Peripheral blood smear. 400×400.
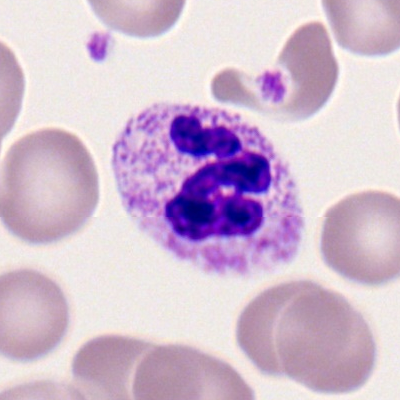 Segmented neutrophil.